40× oil immersion; bone marrow aspirate smear.
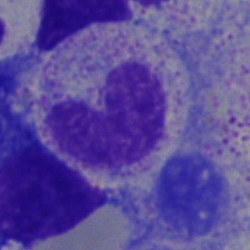
Q: What is the morphological classification of this cell?
A: Neutrophil (band).